Bone marrow smear: 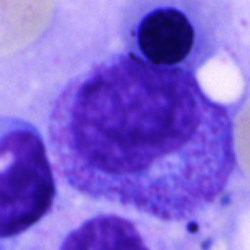Q: Identify the cell.
A: It is a promyelocyte.